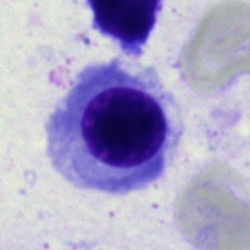

Q: What cell is this?
A: An erythroblast.